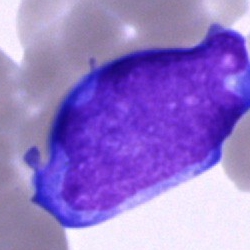Classification = blast cell.